400 by 400 pixels; peripheral blood smear; single-cell crop
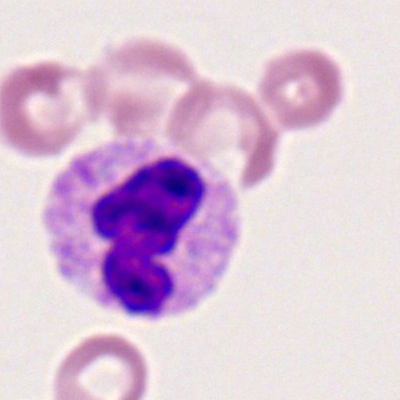 This is a neutrophil (segmented).